Bone marrow smear.
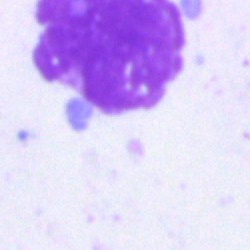
Artifact.